Bone marrow smear. MGG-stained. 250 by 250 pixels — 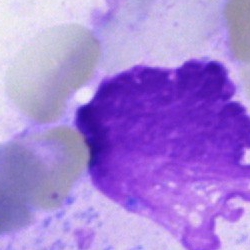 This is an artifact.